400×400. Romanowsky-type stain. Peripheral blood film:
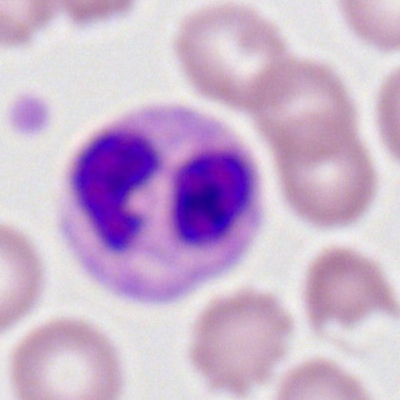Classification — segmented neutrophil.